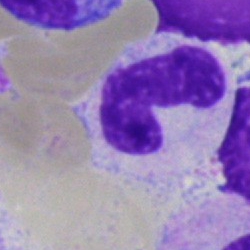Specimen: bone marrow aspirate smear.
Cell: segmented neutrophil.
Lineage: myeloid.